Bone marrow aspirate smear: 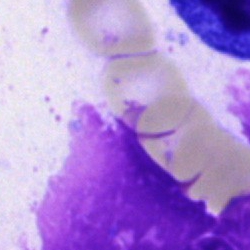
This is an artefact.